Bone marrow aspirate smear. May-Grünwald-Giemsa stain. 250×250.
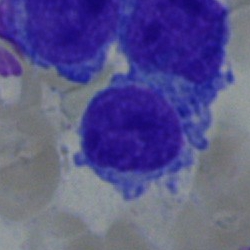

This is a lymphocyte.